Bone marrow smear.
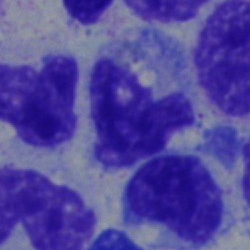Morphology consistent with a monocyte.